Bone marrow smear. Brightfield, 40× oil-immersion objective. 250×250.
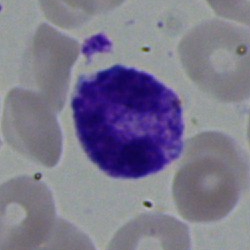
Specimen: bone marrow aspirate smear.
Classification: segmented neutrophil.
Lineage: myeloid.